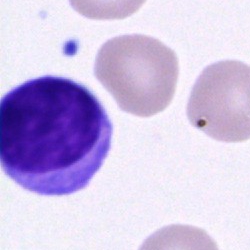Bone marrow aspirate smear, cell at the center — lymphocyte.